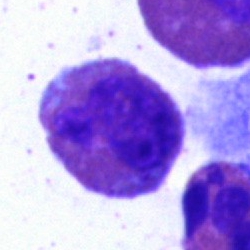

Cell: eosinophilic granulocyte.